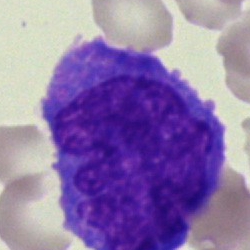
A promyelocyte on a bone marrow smear.